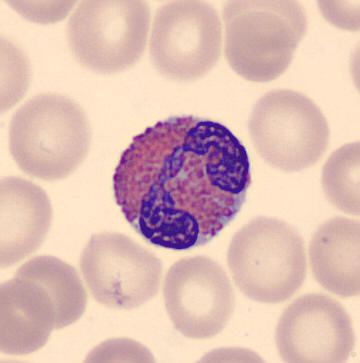

Preparation: Peripheral blood film · May-Grünwald-Giemsa-stained.

Morphology consistent with an eosinophilic granulocyte.